Romanowsky stain · 100× oil immersion · peripheral blood smear:
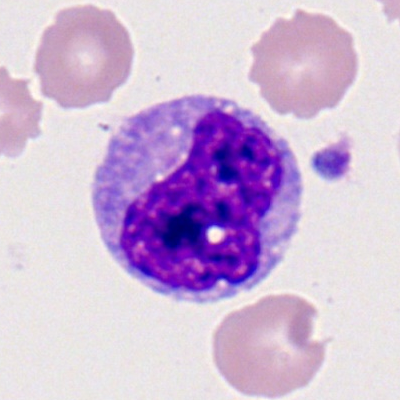
Specimen: peripheral blood smear.
Morphological class: monocyte.
Lineage: myeloid.